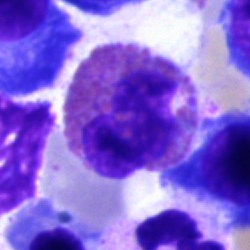

Specimen: bone marrow aspirate smear.
Morphological class: eosinophil.
Lineage: myeloid.